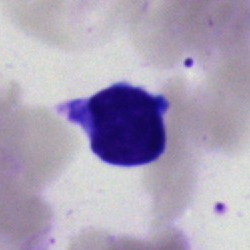 Bone marrow smear showing a lymphocyte.